Bone marrow aspirate smear; May-Grünwald-Giemsa/Pappenheim stain.
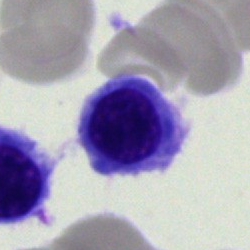
The cell shown is an erythroblast.